Bone marrow smear:
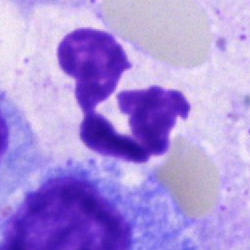Q: What cell is this?
A: It is a polymorphonuclear neutrophil.